Bone marrow aspirate smear: 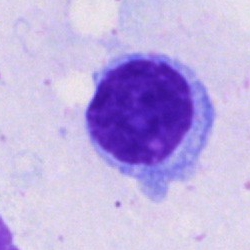
Q: What cell is this?
A: It is a lymphocyte.